40× objective, oil immersion; bone marrow aspirate smear
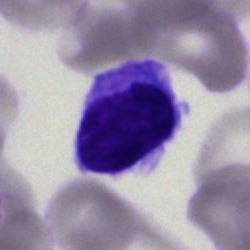

Cell type: lymphocyte.